Bone marrow aspirate smear: 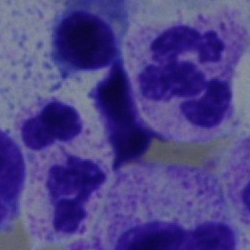
The cell type is segmented neutrophil.